Bone marrow smear: 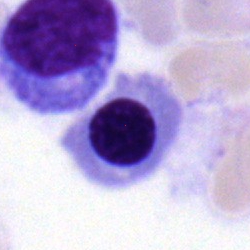 Q: What is shown here?
A: A normoblast.